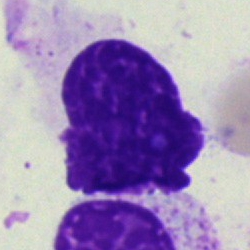

Morphology consistent with an artefact.